Peripheral blood smear:
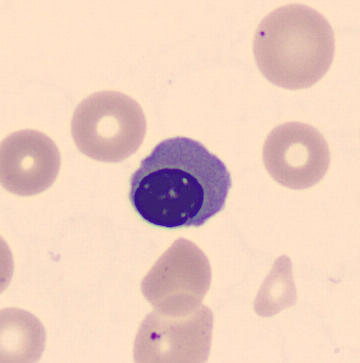 Q: What is shown here?
A: This is an erythroblast.